Bone marrow aspirate smear; brightfield, 40× oil-immersion objective; 250 by 250 pixels: 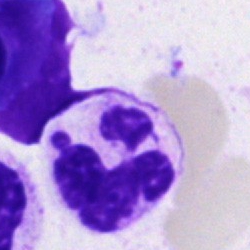Specimen: bone marrow smear.
Cell: polymorphonuclear neutrophil.
Lineage: myeloid.